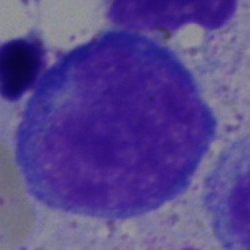

Morphological class — pronormoblast.